Field centered on one cell · bone marrow smear — 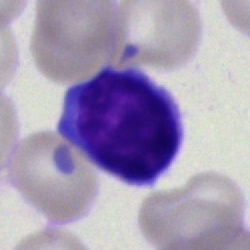 Specimen: bone marrow aspirate smear.
Classification: lymphocyte.
Lineage: lymphoid.